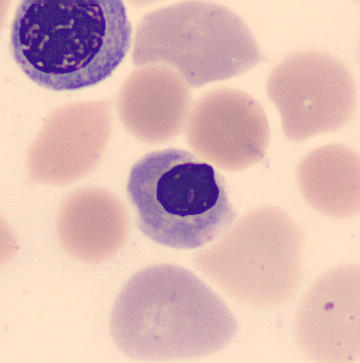 Peripheral blood smear showing an erythroblast.